Single-cell crop · brightfield microscopy, 40× oil immersion · bone marrow smear:
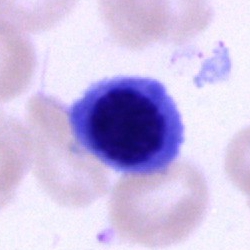 Normoblast.